Bone marrow smear.
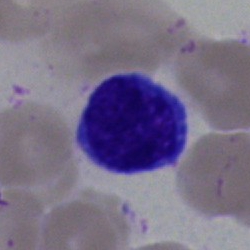Morphology → lymphocyte.